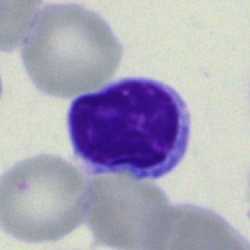

The cell shown is a lymphocyte.